Bone marrow aspirate smear · brightfield, 40× oil-immersion objective — 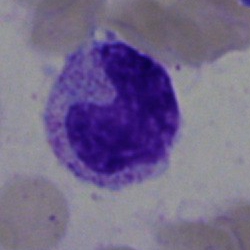A neutrophil (band).